Bone marrow aspirate smear · Pappenheim-stained
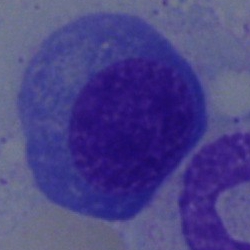
{"cell_type": "nucleated red cell"}